Bone marrow smear: 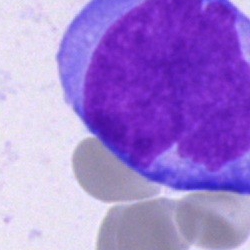 Morphology — blast.